MGG-stained. Cell of interest centered in the field. Bone marrow smear: 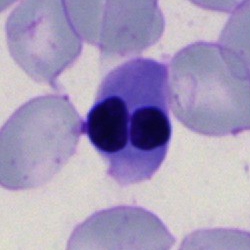Nucleated red blood cell.